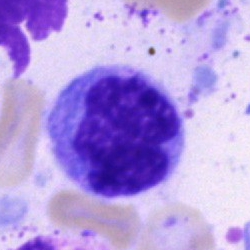The cell shown is a monocyte.